Bone marrow smear. MGG-stained. 40× objective, oil immersion.
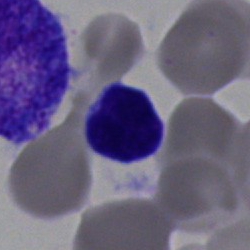
Q: Identify the cell.
A: It is a lymphocyte.